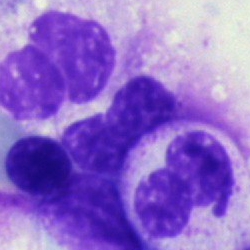
Single-cell crop from a bone marrow smear: neutrophil (segmented).